Bone marrow aspirate smear · brightfield, 40× oil-immersion objective:
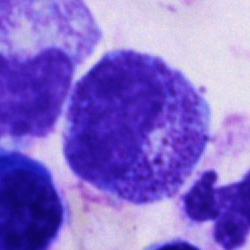

The morphological class is promyelocyte.